Brightfield, 40× oil-immersion objective. 250×250. Bone marrow smear
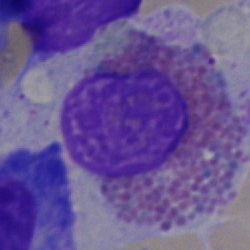

Morphology consistent with an eosinophil.